Image size 250×250; bone marrow smear:
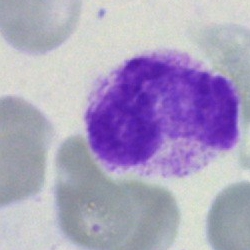 Specimen: bone marrow aspirate smear.
Cell: artifact.